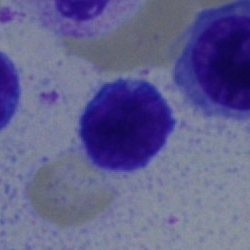

Specimen: bone marrow smear.
Classification: lymphocyte.
Lineage: lymphoid.